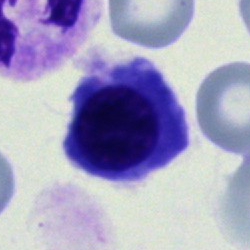Cell = normoblast.